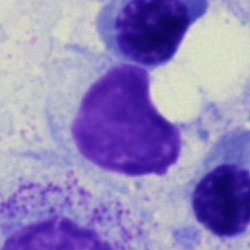Q: What is shown here?
A: This is an artefact.